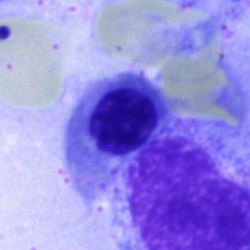
Specimen: bone marrow smear.
Cell: erythroblast.